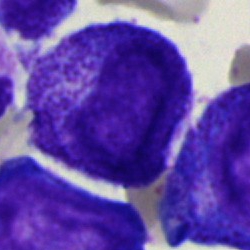
This is a promyelocyte.